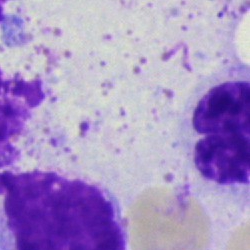

Specimen: bone marrow smear.
Cell: artefact.